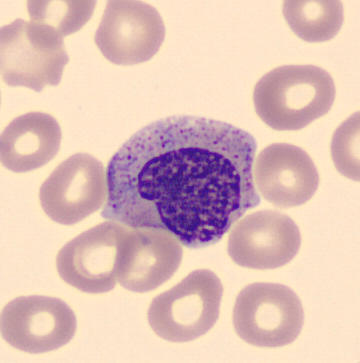
Cell: myelocyte.

Preparation: CellaVision DM96 digital cell image; peripheral blood smear.